Cell of interest centered in the field. Bone marrow aspirate smear
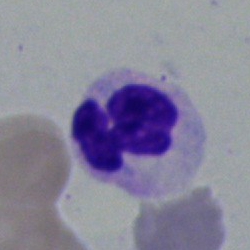 This is a polymorphonuclear neutrophil.